Bone marrow aspirate smear; Pappenheim-stained; 40× objective, oil immersion.
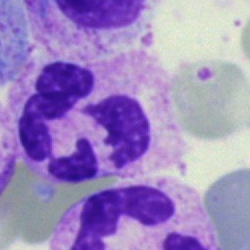
Q: What is the morphological classification of this cell?
A: It is a neutrophil (segmented).